Bone marrow aspirate smear.
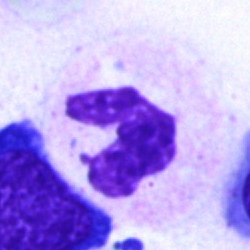
Morphology consistent with a neutrophil (segmented).